May-Grünwald-Giemsa stain · bone marrow smear: 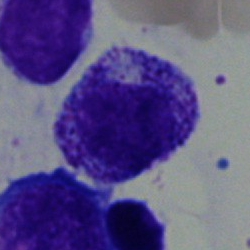

Impression → myelocyte.